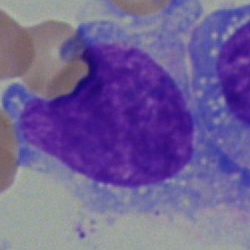
Cell at the center identified as a blast.